Bone marrow aspirate smear; MGG-stained:
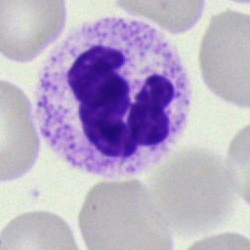Q: What is shown here?
A: Polymorphonuclear neutrophil.